Bone marrow smear.
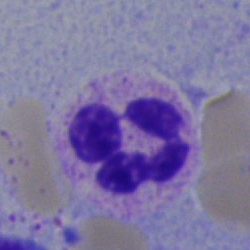 Morphology — neutrophil (segmented).